Bone marrow aspirate smear; 250×250 px; brightfield, 40× oil-immersion objective
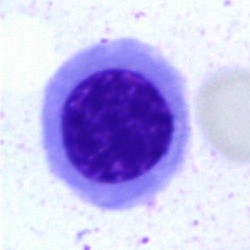Morphology → nucleated red cell.